Peripheral blood smear. 100× objective, oil immersion:
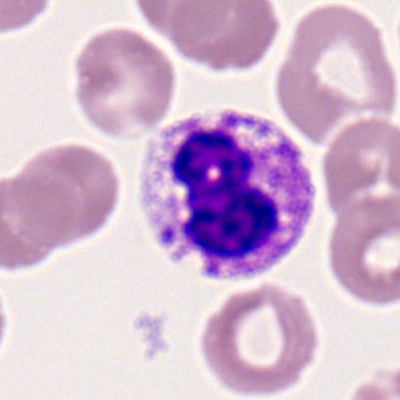 Polymorphonuclear neutrophil.